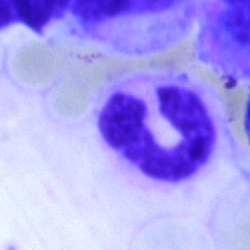

Cell at the center identified as a neutrophil (band).